May-Grünwald-Giemsa/Pappenheim stain; bone marrow aspirate smear: 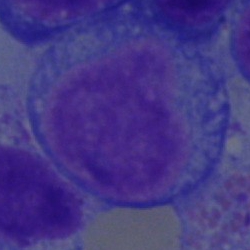

Q: What cell is this?
A: It is a blast.